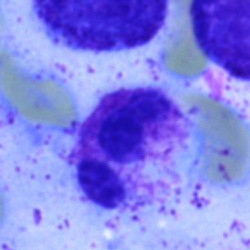Classification = neutrophil (segmented).